Imaged on a CellaVision DM96 analyser. Single-cell crop. Peripheral blood smear:
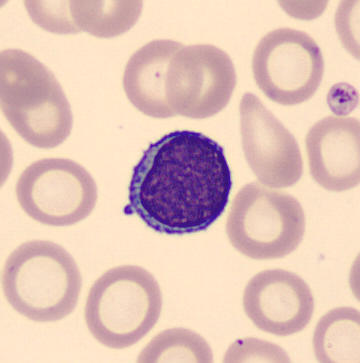
Lymphocyte.